Bone marrow smear
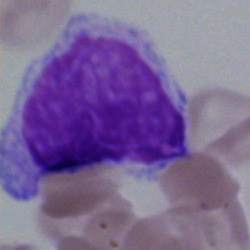
Showing an artefact.